Bone marrow smear: 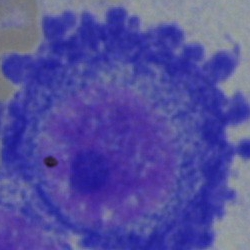
Specimen: bone marrow smear.
Cell type: plasmacyte.